Cropped around one cell · bone marrow aspirate smear: 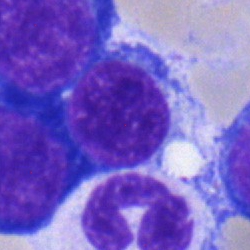{"cell_type": "nucleated red cell"}